Bone marrow aspirate smear: 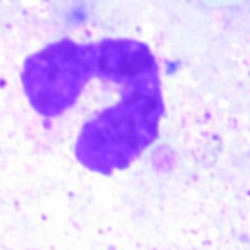

Morphological class: artifact.